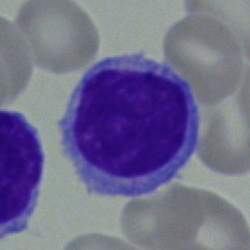Cell = lymphocyte.